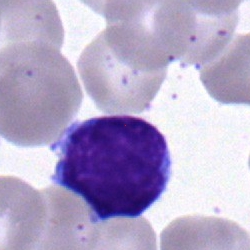
Classification = lymphocyte.